Bone marrow aspirate smear: 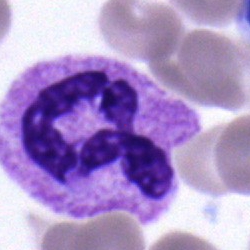

Morphology → neutrophil (segmented).